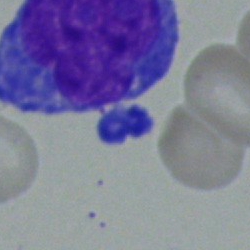

The cell shown is a blast.